Bone marrow smear
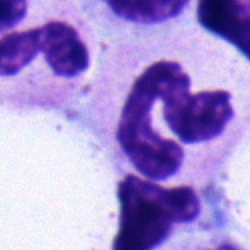
Classification = band-form neutrophil.